Bone marrow smear · May-Grünwald-Giemsa stain — 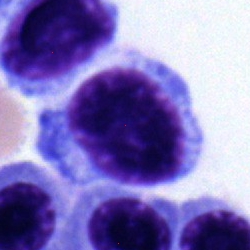
Specimen: bone marrow aspirate smear.
Morphological class: lymphocyte.
Lineage: lymphoid.